Bone marrow smear. Single-cell crop.
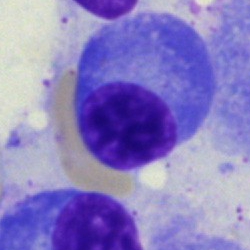

Classification: plasmacyte.